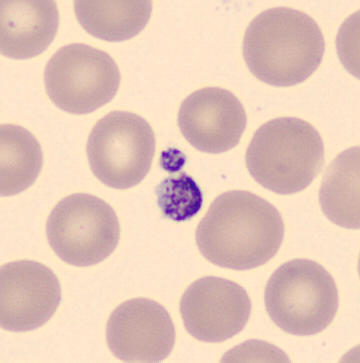 Thrombocyte.